Pappenheim-stained · bone marrow aspirate smear.
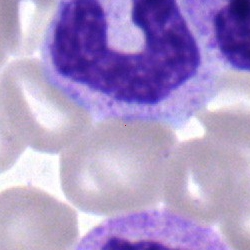
{"cell_type": "stab cell", "lineage": "myeloid"}